Bone marrow aspirate smear:
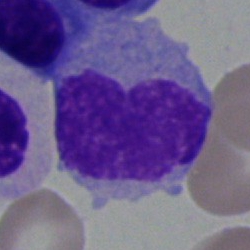
Cell = monocyte.